Bone marrow smear; image size 250×250.
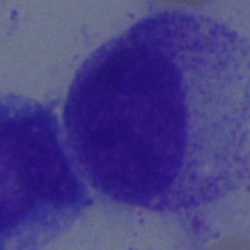 Cell at the center identified as a myelocyte.